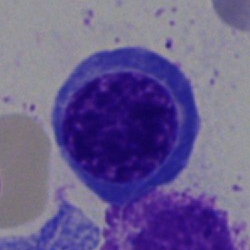
Specimen: bone marrow aspirate smear.
Morphological class: nucleated red cell.
Lineage: erythroid.